Bone marrow aspirate smear.
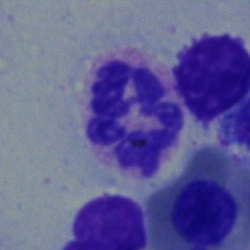Cell at the center identified as a polymorphonuclear neutrophil.